Bone marrow aspirate smear; 250 by 250 pixels
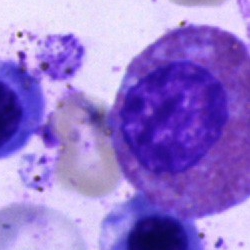 The cell shown is an eosinophil.